Bone marrow smear; May-Grünwald-Giemsa/Pappenheim stain
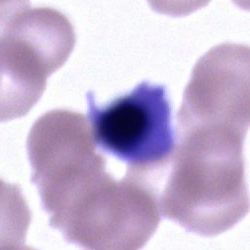

The classification is unidentifiable cell.